Bone marrow smear: 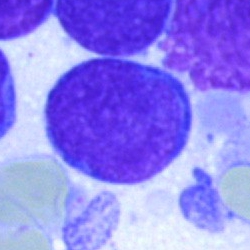Morphology consistent with a blast.